Bone marrow smear. Cell of interest centered in the field — 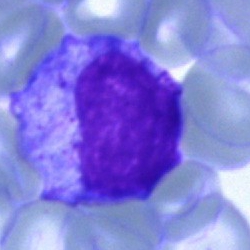
Q: Which cell type is shown here?
A: Progranulocyte.